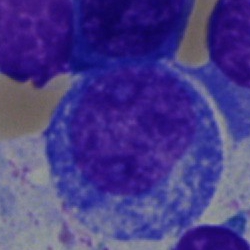

This is a promyelocyte.